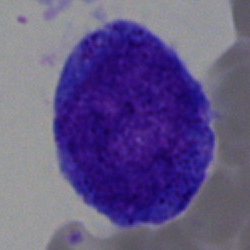

Q: What type of cell is this?
A: A promyelocyte.